Bone marrow smear · cropped around one cell.
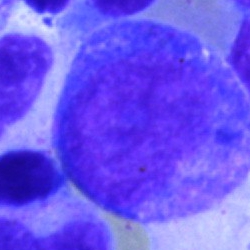

Showing a promyelocyte.